Bone marrow smear
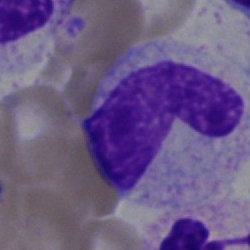Cell: stab cell.